Bone marrow aspirate smear: 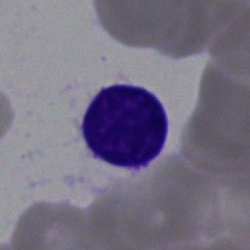 Lymphocyte.